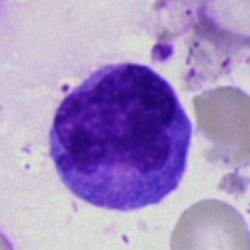

Cell — monocyte.